Field centered on one cell; 400×400 px; peripheral blood film
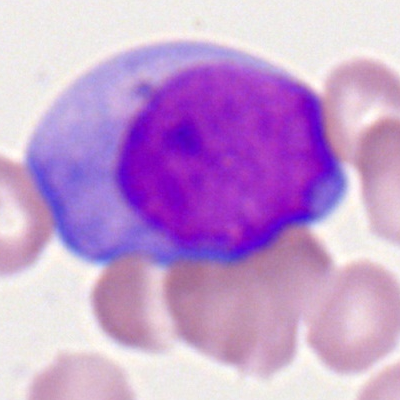

Specimen: peripheral blood film.
Classification: myeloblast.
Lineage: myeloid.